Bone marrow aspirate smear — 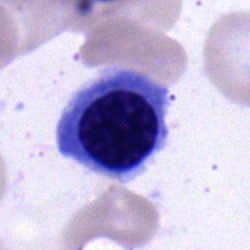

Nucleated red cell.